Bone marrow aspirate smear: 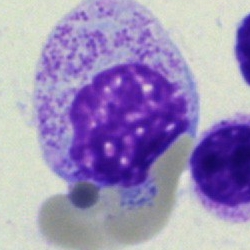
Morphology consistent with a myelocyte.